Bone marrow smear:
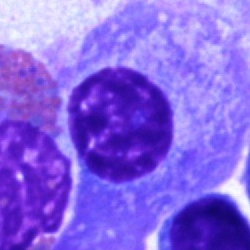
The cell is plasmacyte.